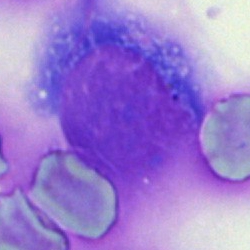
Q: What is shown here?
A: Artifact.